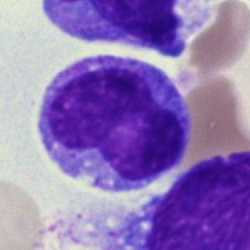 {"cell_type": "monocyte", "lineage": "myeloid"}